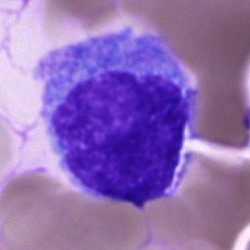
A monocyte.